Bone marrow aspirate smear: 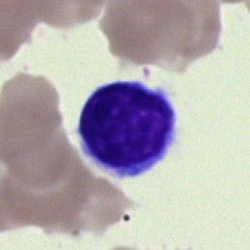

Morphology consistent with a lymphocyte.